Peripheral blood smear.
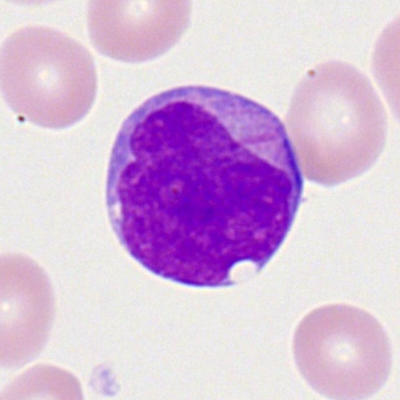

A myeloid blast.